40× objective, oil immersion · bone marrow smear: 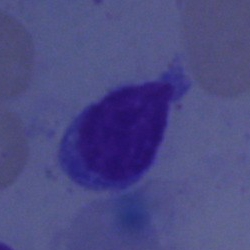The cell type is lymphocyte.